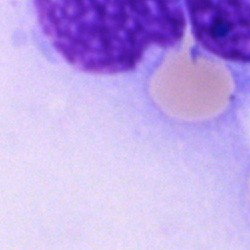
Cell — artifact.